Bone marrow aspirate smear: 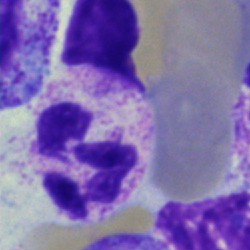
{"cell_type": "segmented neutrophil", "lineage": "myeloid"}